Image size 250×250; bone marrow aspirate smear — 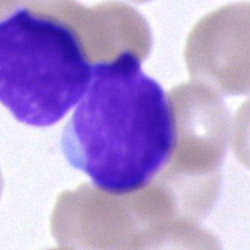 Q: What is shown here?
A: It is a lymphocyte.